Bone marrow smear
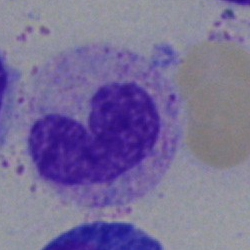
Cell — band neutrophil.